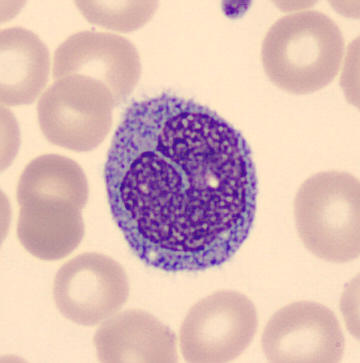

Classification — monocyte.